Bone marrow aspirate smear.
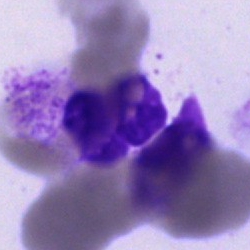
Q: What is the morphological classification of this cell?
A: Neutrophil (segmented).